Bone marrow smear.
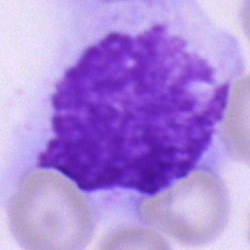

Showing an artifact.